Bone marrow smear
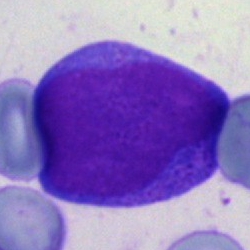Morphology consistent with a blast cell.